Bone marrow smear:
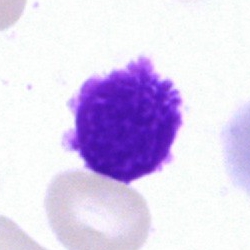
The cell shown is an artifact.